Bone marrow aspirate smear — 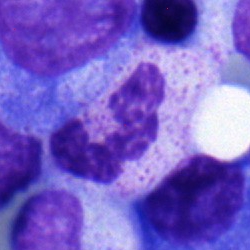

Q: What is the morphological classification of this cell?
A: This is a segmented neutrophil.